Bone marrow smear — 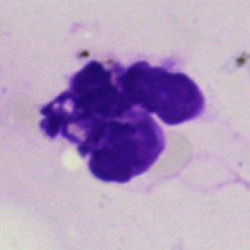Cell at the center identified as an artefact.